Brightfield microscopy, 40× oil immersion · bone marrow aspirate smear: 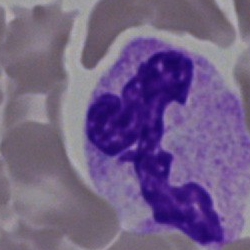

Q: What type of cell is this?
A: A segmented neutrophil.